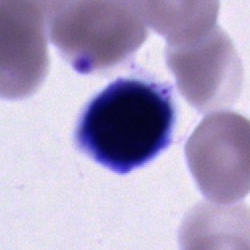

Bone marrow aspirate smear, cell at the center — unidentifiable cell.